Bone marrow aspirate smear.
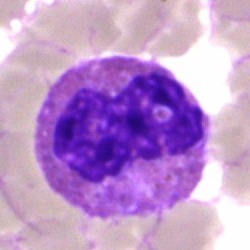Morphology consistent with an eosinophil.